Bone marrow aspirate smear.
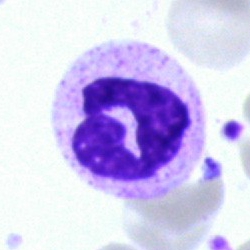Impression → segmented neutrophil.